Bone marrow smear — 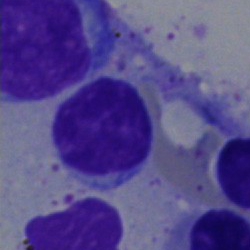
Morphological class: lymphocyte.